Bone marrow aspirate smear.
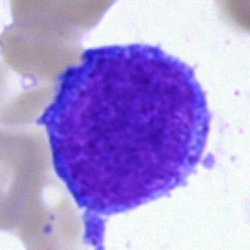A blast cell.